Bone marrow aspirate smear — 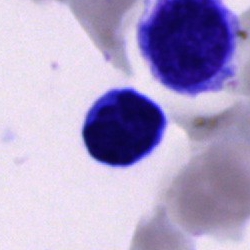
Specimen: bone marrow smear.
Cell: unidentifiable cell.